Bone marrow smear — 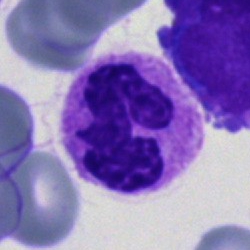
Q: Which cell type is shown here?
A: This is a segmented neutrophil.